Cropped around one cell; bone marrow aspirate smear: 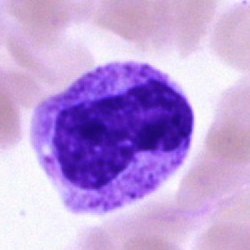A metamyelocyte.